Bone marrow smear. 250×250: 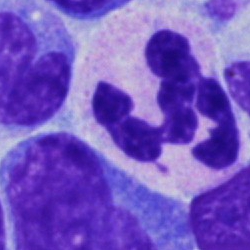
Showing a segmented neutrophil.